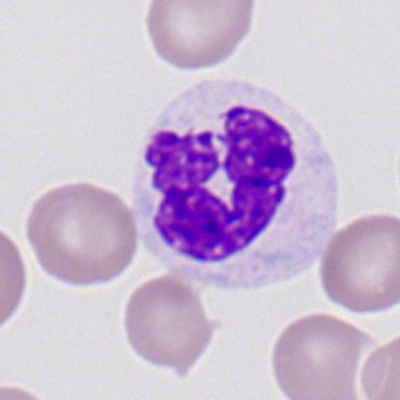

Q: What type of cell is this?
A: It is a neutrophil (segmented).